Bone marrow smear: 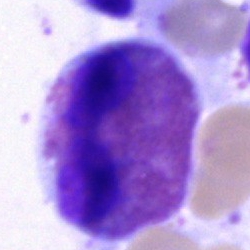Morphological class: eosinophilic granulocyte.